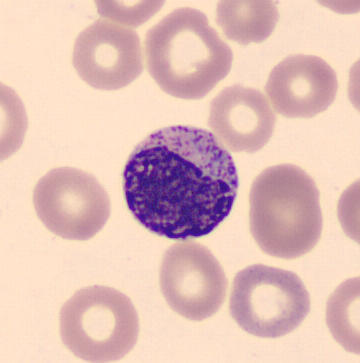

Cell type — metamyelocyte.